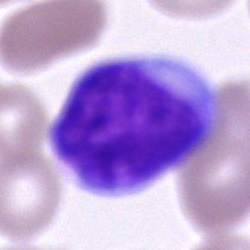

Impression — blast.